Bone marrow smear:
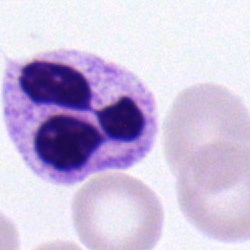
The cell shown is a neutrophil (segmented).